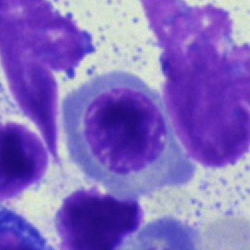 Q: What cell is this?
A: This is a nucleated red blood cell.